360×363. Peripheral blood film. May Grünwald-Giemsa stain.
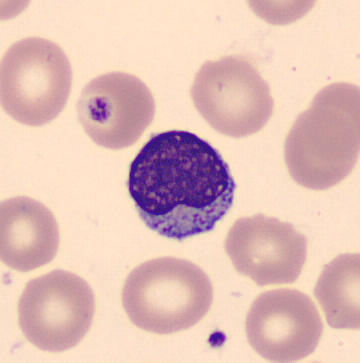Lymphocyte.